Bone marrow aspirate smear · 250×250 · brightfield, 40× oil-immersion objective:
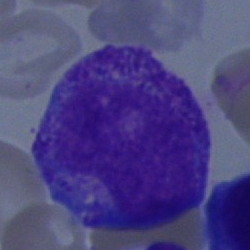

Morphology consistent with a progranulocyte.